Bone marrow aspirate smear. 250 by 250 pixels.
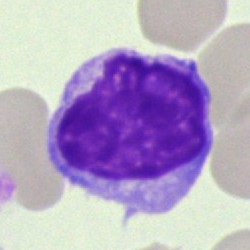

Lymphocyte.